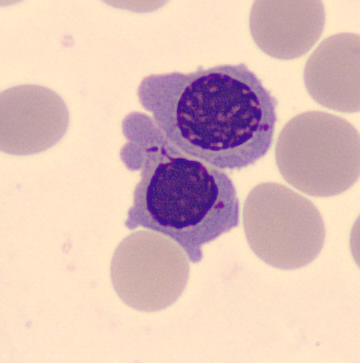 Acquisition: Peripheral blood film; CellaVision DM96.

Cell = nucleated red cell.